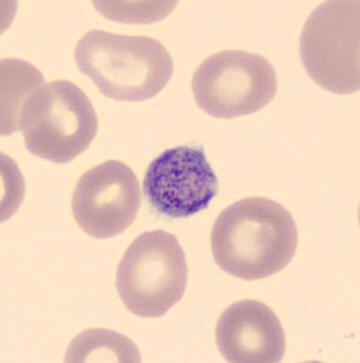 Morphology consistent with a platelet.
Acquisition: 360×363 px. Peripheral blood smear.